40× objective, oil immersion; bone marrow aspirate smear — 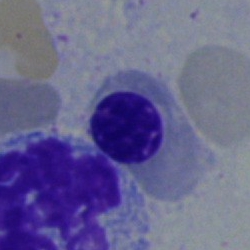
Morphology consistent with a nucleated red blood cell.